Bone marrow aspirate smear.
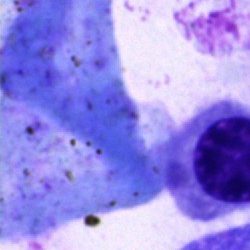

Specimen: bone marrow smear.
Classification: artefact.